100× oil immersion; peripheral blood smear: 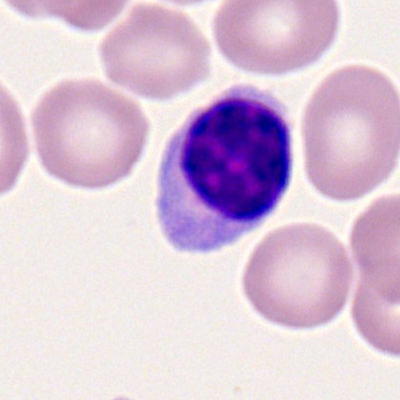

Q: What type of cell is this?
A: An erythroblast.